Bone marrow smear
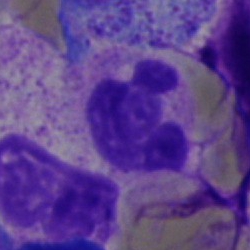

Classification = neutrophil (segmented).